Bone marrow smear. 40× objective, oil immersion:
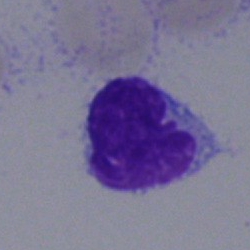 Cell at the center identified as a lymphocyte.